Peripheral blood film — 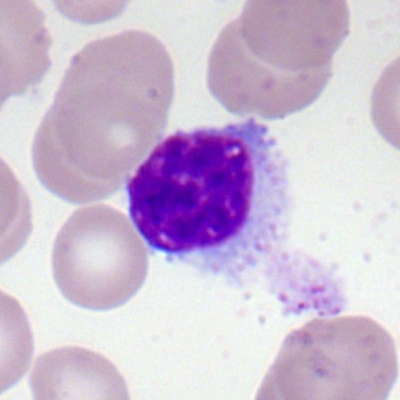
Q: What is shown here?
A: This is a lymphocyte.